May-Grünwald-Giemsa stain · bone marrow aspirate smear · 250×250 px: 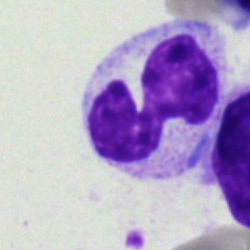

Q: What is the morphological classification of this cell?
A: A neutrophil (segmented).